Bone marrow aspirate smear:
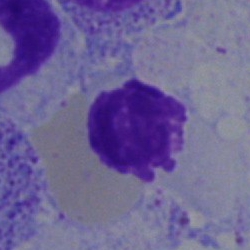
Q: What is shown here?
A: Artefact.